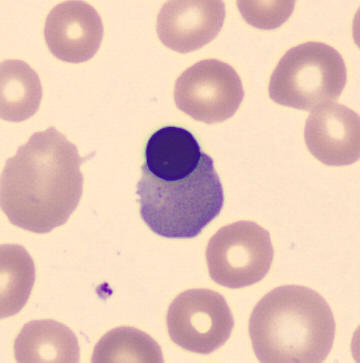Cell type: nucleated red cell.
Image: 360 by 363 pixels · CellaVision DM96 · peripheral blood smear.